May-Grünwald-Giemsa/Pappenheim stain; bone marrow smear; 40× objective, oil immersion — 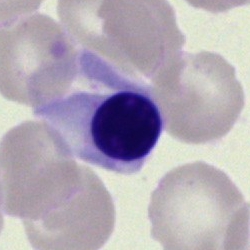The cell shown is an erythroblast.